Bone marrow aspirate smear; 40× oil immersion; single-cell crop
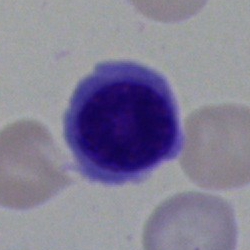

Q: What cell is this?
A: This is a normoblast.